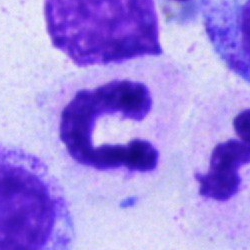

Q: What cell is this?
A: It is a polymorphonuclear neutrophil.